Brightfield, 40× oil-immersion objective · bone marrow aspirate smear.
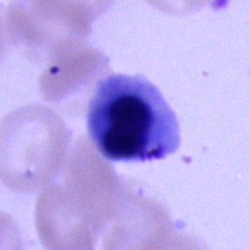 Cell type — erythroblast.